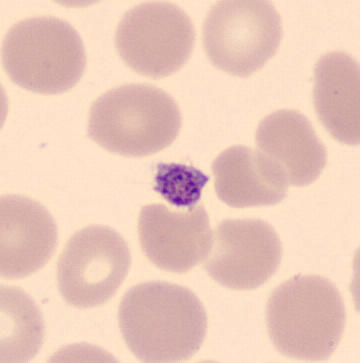 Q: What is shown here?
A: Thrombocyte. Image: Peripheral blood smear; CellaVision DM96 digital cell image.